Brightfield microscopy, 40× oil immersion. Bone marrow smear
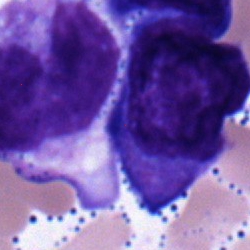{"cell_type": "blast"}